Bone marrow aspirate smear; May-Grünwald-Giemsa/Pappenheim stain:
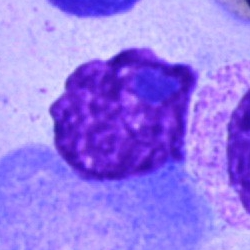Specimen: bone marrow smear.
Classification: artefact.